Bone marrow aspirate smear. 250 by 250 pixels: 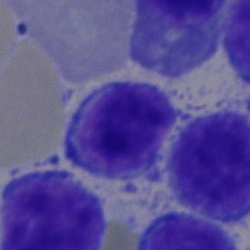 Classification: lymphocyte.